Bone marrow aspirate smear; 250×250 px; 40× oil immersion
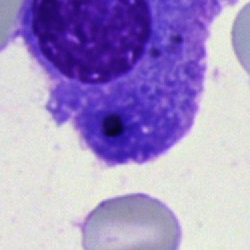
Q: What is shown here?
A: It is an artifact.